Bone marrow aspirate smear — 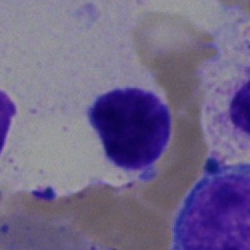

A lymphocyte.